Romanowsky-type stain. Peripheral blood film. Brightfield, 100× oil-immersion objective
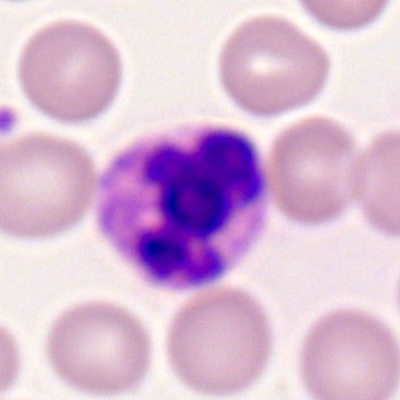 Q: Identify the cell.
A: A polymorphonuclear neutrophil.